Peripheral blood film — 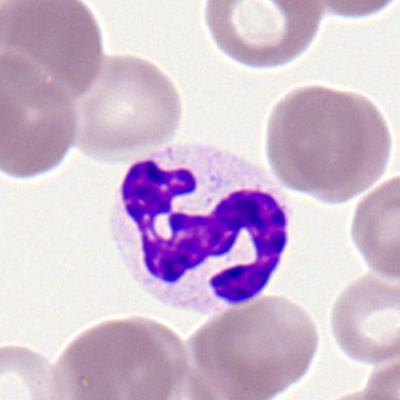
A polymorphonuclear neutrophil.